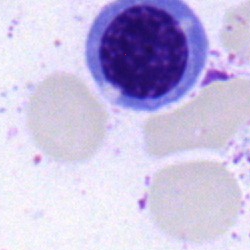

Classification — nucleated red blood cell.